Peripheral blood film: 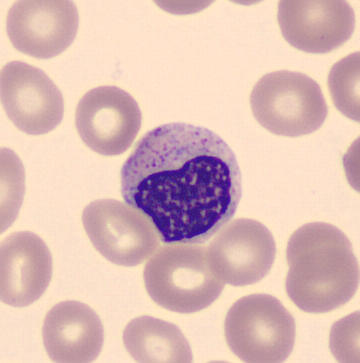 A metamyelocyte.